Bone marrow aspirate smear.
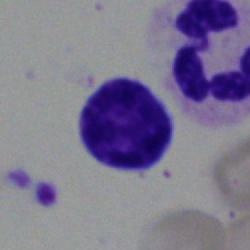
The cell shown is a lymphocyte.